Field centered on one cell · May-Grünwald-Giemsa/Pappenheim stain · bone marrow smear: 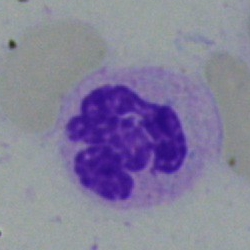 Morphology consistent with a segmented neutrophil.